Bone marrow smear:
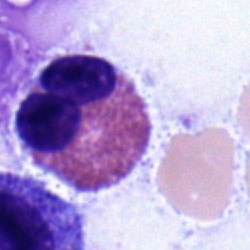 An eosinophilic granulocyte.